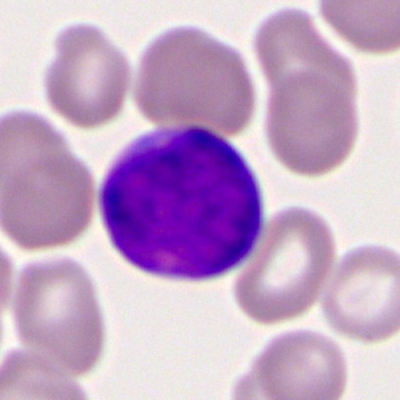 Peripheral blood smear showing a myeloid blast.